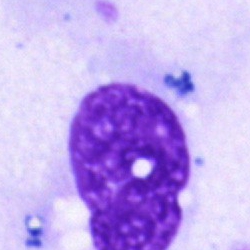

This is an artifact.